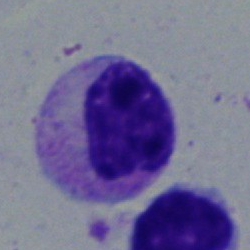
Single-cell crop from a bone marrow smear: myelocyte.